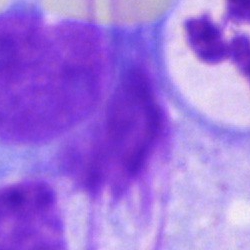
Q: What is shown here?
A: Artifact.